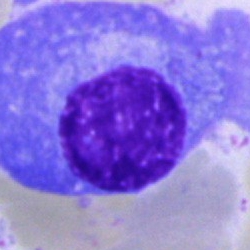Specimen: bone marrow smear.
Cell type: plasma cell.